Bone marrow smear:
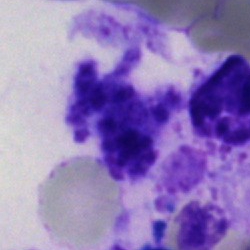 Morphological class = artifact.